250 by 250 pixels. Bone marrow aspirate smear:
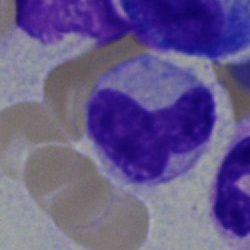Neutrophil (band).